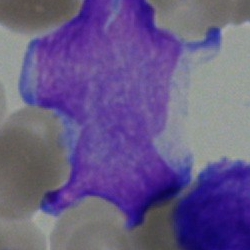Cell at the center identified as a blast.